Bone marrow aspirate smear · cell of interest centered in the field · May-Grünwald-Giemsa stain — 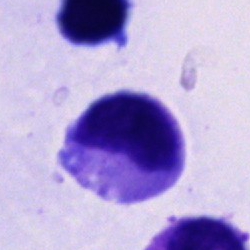

{"cell_type": "unidentifiable cell"}